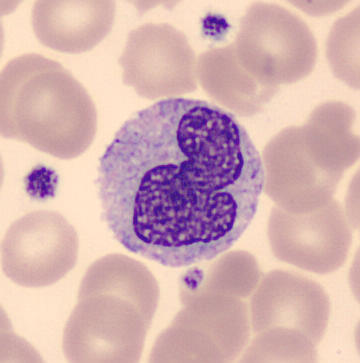 Classification = monocyte.